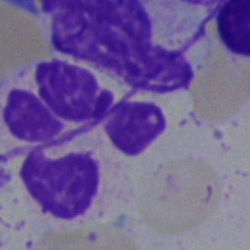

Specimen: bone marrow aspirate smear.
Morphological class: artifact.